Bone marrow aspirate smear
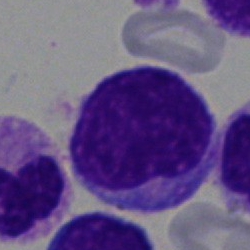
Classification: blast.